Pappenheim-stained · bone marrow aspirate smear · field centered on one cell
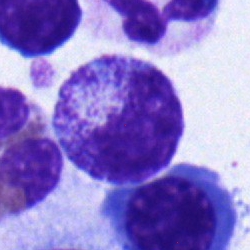 Q: Identify the cell.
A: This is a metamyelocyte.